Bone marrow smear
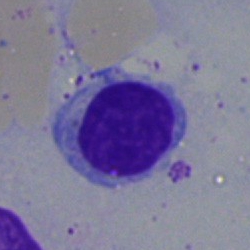
Cell type = lymphocyte.